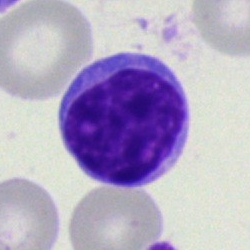 Bone marrow aspirate smear, cell at the center — lymphocyte.